Image size 250×250. Bone marrow aspirate smear. Field centered on one cell: 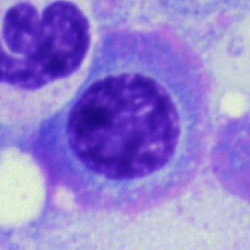{"cell_type": "plasma cell", "lineage": "lymphoid"}